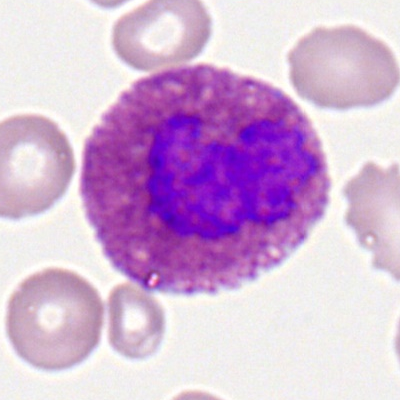 An eosinophil.